Peripheral blood film.
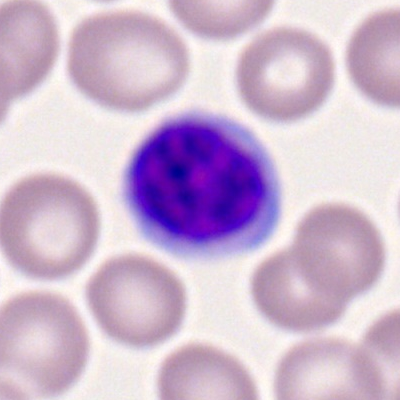
Typical lymphocyte.